Bone marrow aspirate smear:
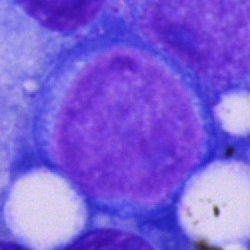

Showing a proerythroblast.